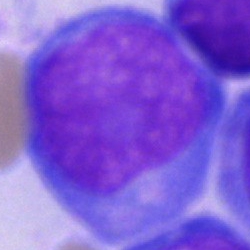 Bone marrow smear showing a blast cell.